Bone marrow smear — 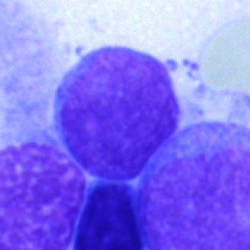Cell at the center identified as a blast.